Brightfield microscopy, 40× oil immersion. Bone marrow aspirate smear:
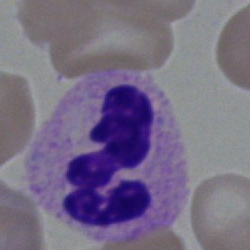

Impression — neutrophil (segmented).